Image size 250×250; brightfield, 40× oil-immersion objective; bone marrow smear
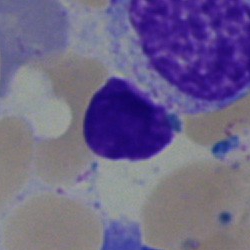

This is a lymphocyte.